40× objective, oil immersion · bone marrow aspirate smear:
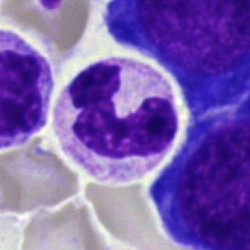Classification = polymorphonuclear neutrophil.